Bone marrow aspirate smear — 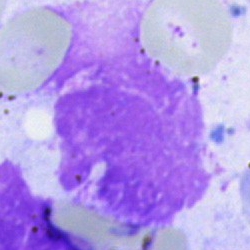

Cell at the center identified as an artefact.